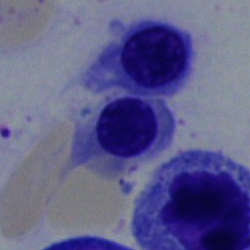

Q: What type of cell is this?
A: A nucleated red blood cell.